Bone marrow aspirate smear; field centered on one cell; May-Grünwald-Giemsa stain: 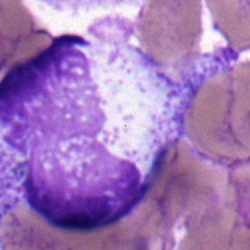 Classification = metamyelocyte.